Bone marrow smear: 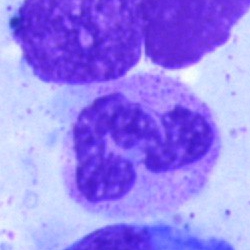
{"cell_type": "neutrophil (segmented)", "lineage": "myeloid"}